Bone marrow smear · cell of interest centered in the field — 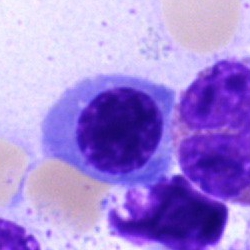 The morphological class is erythroblast.